Bone marrow aspirate smear; 40× oil immersion.
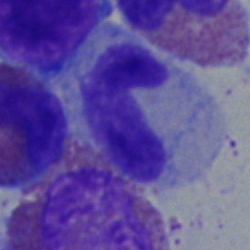 This is a stab cell.